Bone marrow smear — 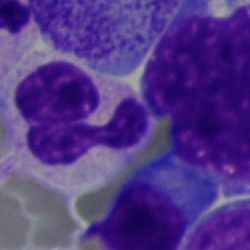Classification = polymorphonuclear neutrophil.